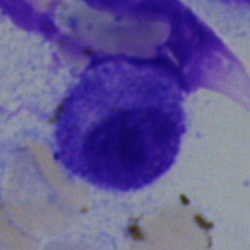

A myelocyte.